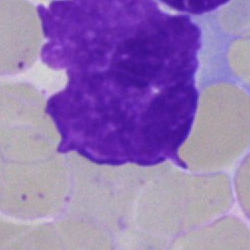

Cell: artefact.